Bone marrow aspirate smear
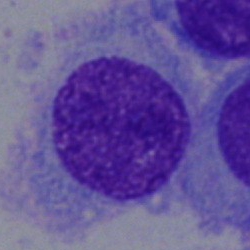
A plasmacyte.